40× oil immersion; bone marrow smear:
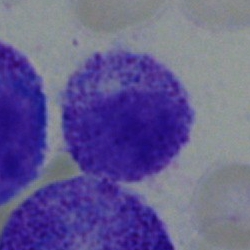Morphology → myelocyte.